Cell of interest centered in the field · peripheral blood smear
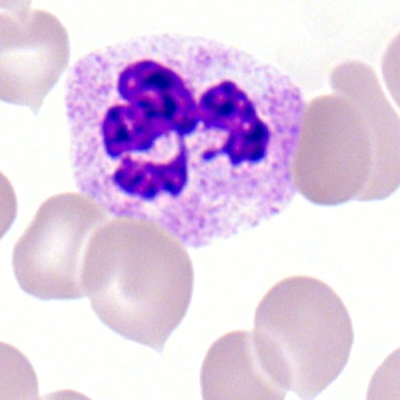 Q: What type of cell is this?
A: It is a segmented neutrophil.